Bone marrow aspirate smear · 250×250 px.
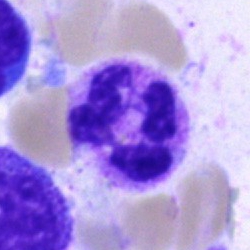 Q: What is the morphological classification of this cell?
A: A neutrophil (segmented).